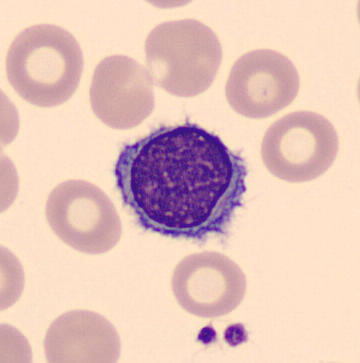 Preparation: Peripheral blood smear · automated cell imaging (CellaVision DM96) · MGG-stained.

Impression — lymphocyte.